Bone marrow smear — 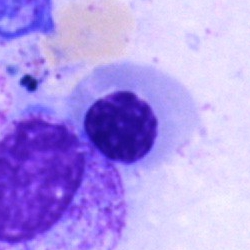 Morphology consistent with a nucleated red cell.